Bone marrow smear · Pappenheim-stained.
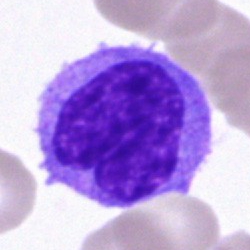Classification = monocyte.